Peripheral blood smear:
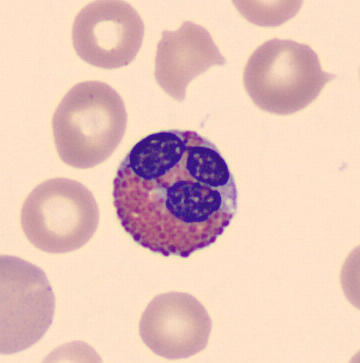Showing an eosinophil.